Cell of interest centered in the field · bone marrow aspirate smear · 40× objective, oil immersion:
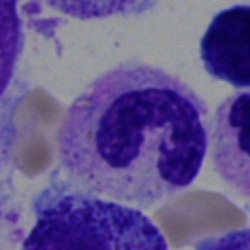

Specimen: bone marrow aspirate smear.
Morphological class: neutrophil (segmented).
Lineage: myeloid.